Bone marrow smear:
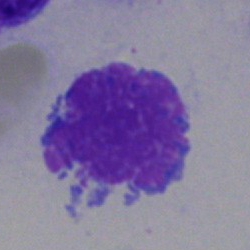
Classification — artifact.